Brightfield microscopy, 40× oil immersion; bone marrow smear:
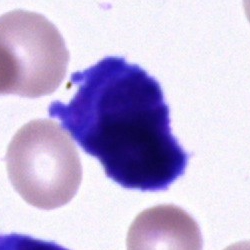 Specimen: bone marrow smear.
Classification: unidentifiable cell.